Bone marrow smear; May-Grünwald-Giemsa stain
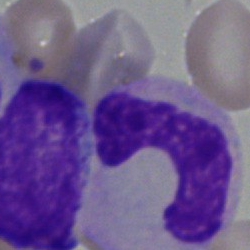The classification is band neutrophil.